Bone marrow smear — 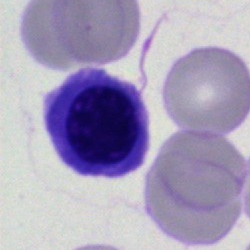 Erythroblast.